Bone marrow aspirate smear. May-Grünwald-Giemsa stain — 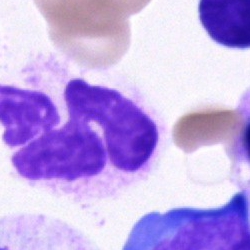 The cell type is unidentifiable cell.